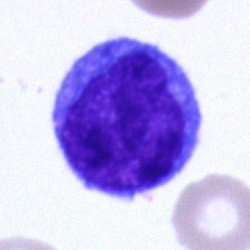 Cell type — blast.